May-Grünwald-Giemsa/Pappenheim stain; bone marrow aspirate smear
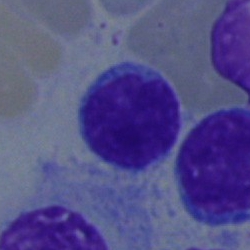Cell = lymphocyte.